Cropped around one cell. Bone marrow aspirate smear. 40× oil immersion
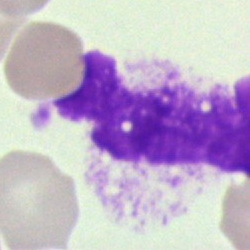

An artefact.